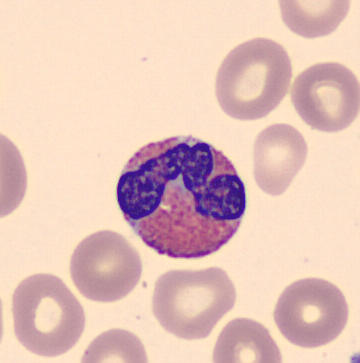Morphology — eosinophilic granulocyte.
Image: CellaVision DM96 digital cell image. Peripheral blood film.